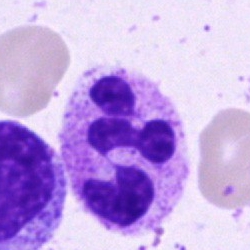

Showing a neutrophil (segmented).